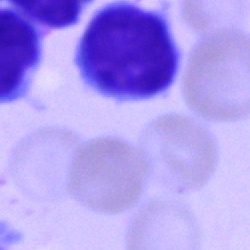

Q: What cell is this?
A: It is a lymphocyte.